Bone marrow aspirate smear:
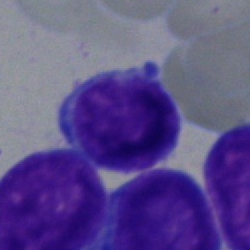
Morphology consistent with a blast cell.